May-Grünwald-Giemsa/Pappenheim stain. 250×250 px. Bone marrow aspirate smear.
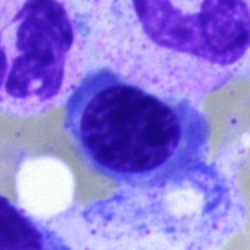
Specimen: bone marrow aspirate smear.
Morphological class: nucleated red cell.
Lineage: erythroid.